Cropped around one cell; bone marrow smear; MGG-stained — 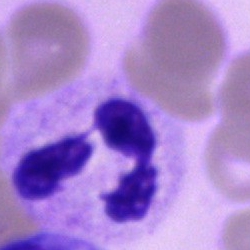
Q: What cell is this?
A: Segmented neutrophil.